250×250 px; bone marrow aspirate smear — 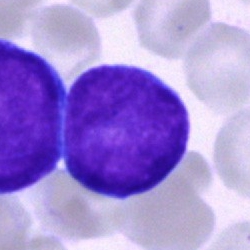

Blast.